40× oil immersion; bone marrow smear: 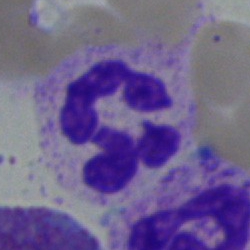Q: What is shown here?
A: It is a neutrophil (segmented).